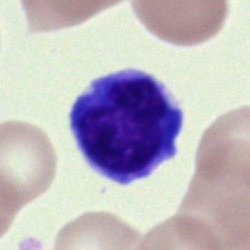

Cell = nucleated red cell.